Field centered on one cell · bone marrow aspirate smear:
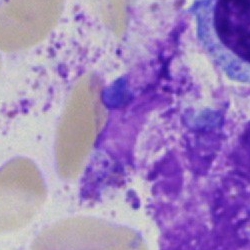 Cell type: artifact.